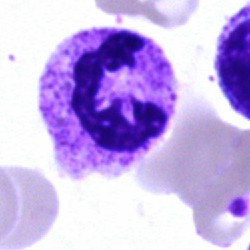 Showing a neutrophil (segmented).